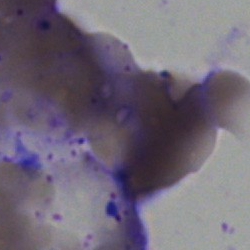

Cell: artefact.